Bone marrow aspirate smear. Brightfield, 40× oil-immersion objective — 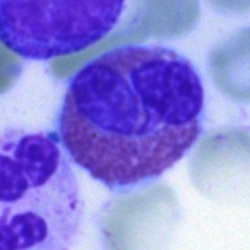

Q: What cell is this?
A: It is an eosinophilic granulocyte.